Bone marrow smear; 40× oil immersion
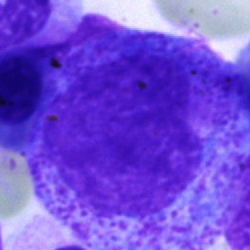 The cell type is promyelocyte.